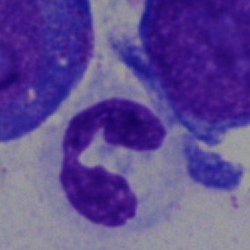

Impression → segmented neutrophil.